Bone marrow aspirate smear:
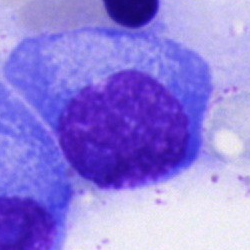

Q: What is the morphological classification of this cell?
A: Plasma cell.